Peripheral blood smear.
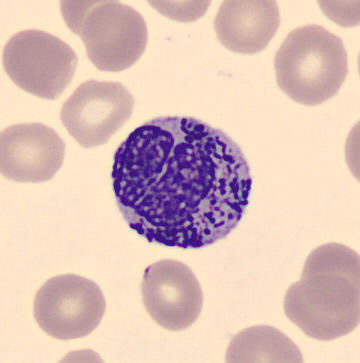 Cell type: basophil.